250 by 250 pixels; bone marrow aspirate smear:
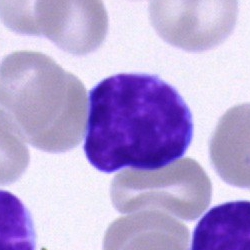 Impression → lymphocyte.